Bone marrow aspirate smear
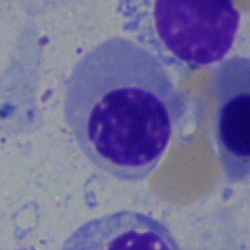Q: Which cell type is shown here?
A: A nucleated red cell.